Bone marrow smear; MGG-stained; 40× oil immersion
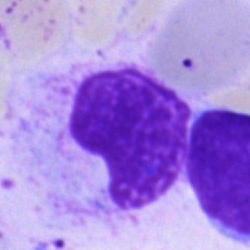

Impression — artifact.